Bone marrow aspirate smear:
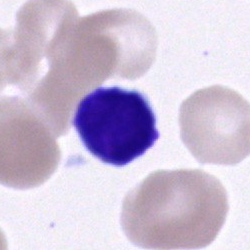

Q: What is shown here?
A: It is a lymphocyte.